Bone marrow aspirate smear · 250 by 250 pixels · single-cell crop: 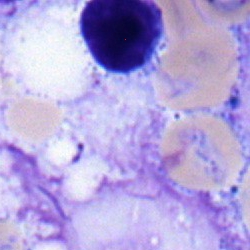Cell at the center identified as a lymphocyte.